Bone marrow aspirate smear.
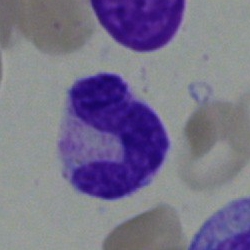

Morphology consistent with a band neutrophil.